MGG-stained · peripheral blood film — 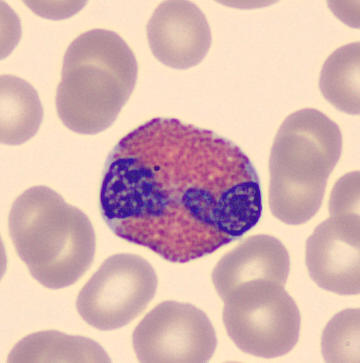Specimen: peripheral blood film.
Classification: eosinophil.
Lineage: myeloid.